Bone marrow smear
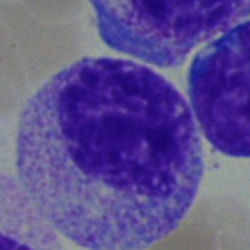
Q: What cell is this?
A: Myelocyte.